Bone marrow smear: 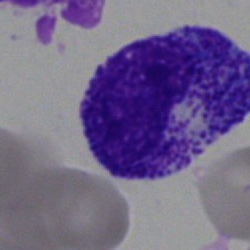
Cell type — myelocyte.